Peripheral blood film.
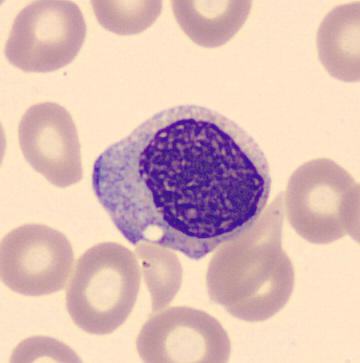

Morphology consistent with a myelocyte.